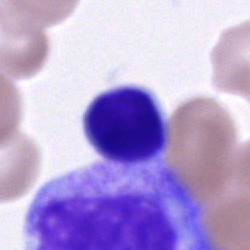Specimen: bone marrow aspirate smear.
Cell: artifact.